Bone marrow smear. Brightfield microscopy, 40× oil immersion. 250×250 px
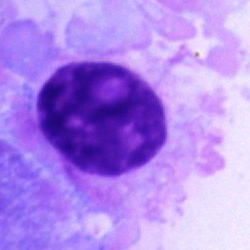 Q: What cell is this?
A: Plasma cell.